Brightfield microscopy, 40× oil immersion. Image size 250×250. Bone marrow aspirate smear:
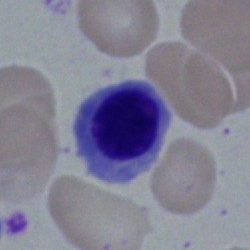

Q: What is the morphological classification of this cell?
A: Erythroblast.